Bone marrow smear.
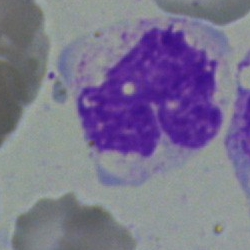

Cell at the center identified as a neutrophil (segmented).